Bone marrow smear
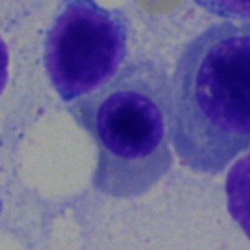

Cell type — erythroblast.